Bone marrow aspirate smear: 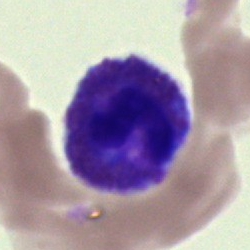
Specimen: bone marrow smear.
Morphological class: eosinophilic granulocyte.
Lineage: myeloid.